Bone marrow aspirate smear:
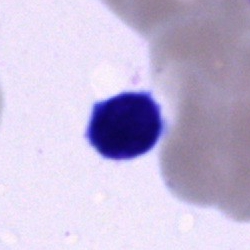
{"cell_type": "normoblast", "lineage": "erythroid"}